Bone marrow aspirate smear
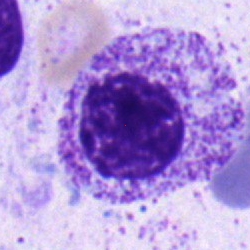 Specimen: bone marrow aspirate smear.
Classification: myelocyte.
Lineage: myeloid.